Bone marrow smear — 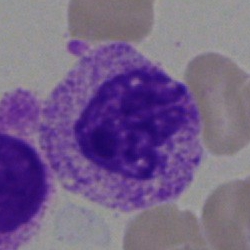
This is a metamyelocyte.